Bone marrow aspirate smear — 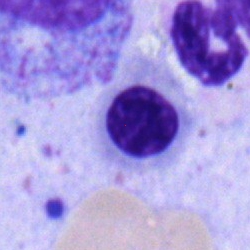Specimen: bone marrow aspirate smear.
Classification: erythroblast.
Lineage: erythroid.